Field centered on one cell. Bone marrow aspirate smear — 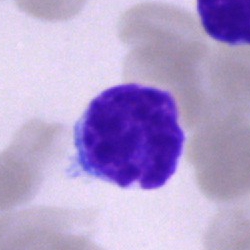Q: What cell is this?
A: A lymphocyte.